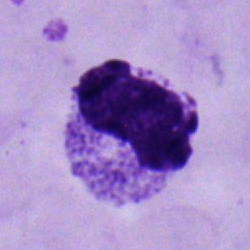Q: What is shown here?
A: This is a band neutrophil.